Single-cell crop · bone marrow aspirate smear · May-Grünwald-Giemsa/Pappenheim stain: 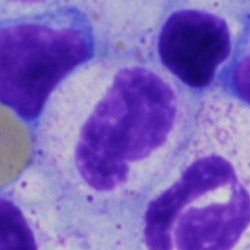 Showing a metamyelocyte.